Bone marrow smear.
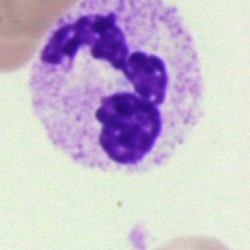
Cell: polymorphonuclear neutrophil.